Bone marrow smear:
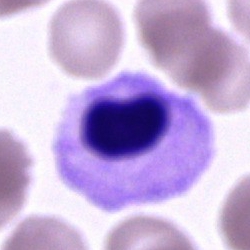
Specimen: bone marrow smear.
Morphological class: artifact.